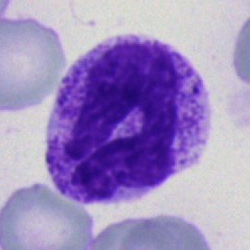Cell at the center identified as a segmented neutrophil.